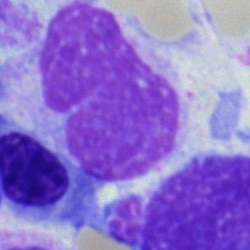 Morphology — artifact.